Cropped around one cell · bone marrow aspirate smear:
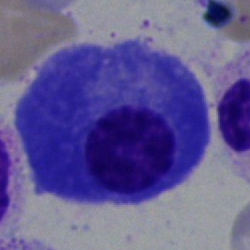Classification: plasmacyte.